Bone marrow smear — 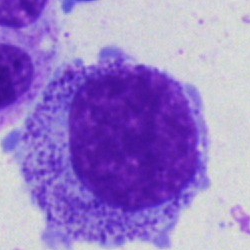 Q: What is the morphological classification of this cell?
A: It is a promyelocyte.